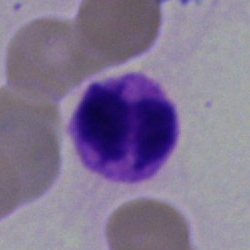 This is a basophilic granulocyte.